Bone marrow aspirate smear. 40× oil immersion. 250×250 px: 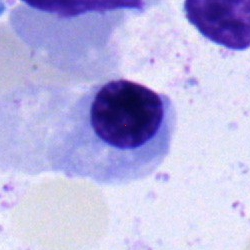

The classification is erythroblast.